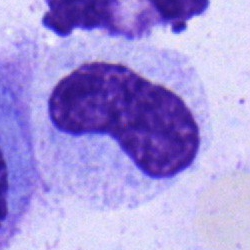

Stab cell.